Bone marrow smear — 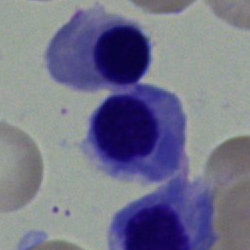Q: What type of cell is this?
A: An erythroblast.